Bone marrow aspirate smear
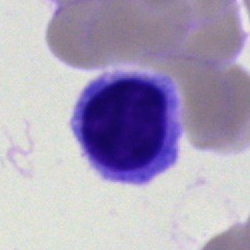

{"cell_type": "nucleated red blood cell"}